Bone marrow aspirate smear.
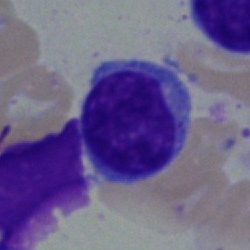 {"cell_type": "lymphocyte"}